Bone marrow aspirate smear:
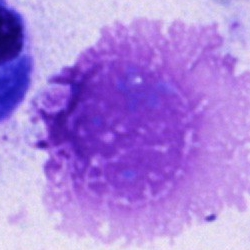 Morphological class = artifact.